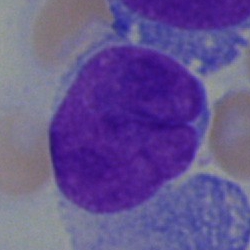The cell shown is a blast.